May-Grünwald-Giemsa/Pappenheim stain · bone marrow smear — 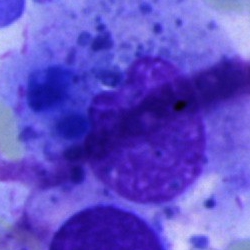
Classification: artefact.